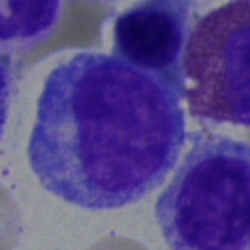
Q: What cell is this?
A: A promyelocyte.